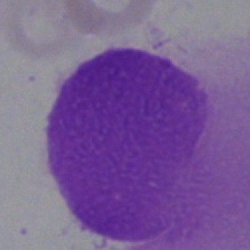 The cell shown is an artefact.